Brightfield, 40× oil-immersion objective; bone marrow smear; 250×250 px
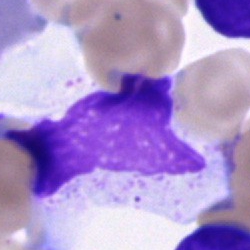

Morphology consistent with an unidentifiable cell.